Peripheral blood film · Romanowsky-stained.
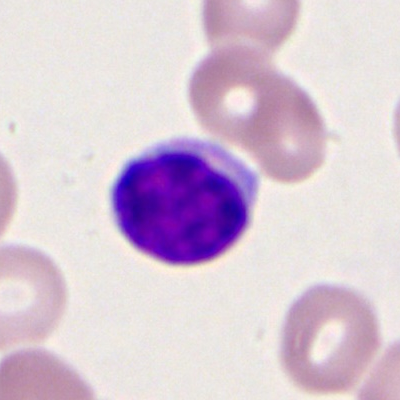
Specimen: peripheral blood smear.
Cell: typical lymphocyte.